Romanowsky-type stain; peripheral blood smear
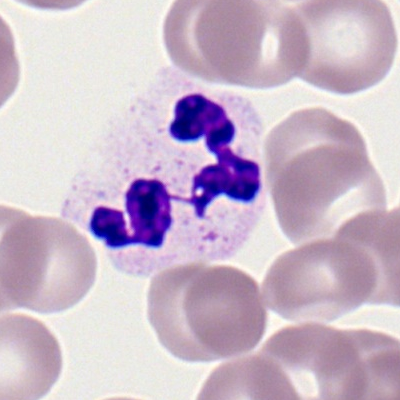

Segmented neutrophil.